Bone marrow aspirate smear
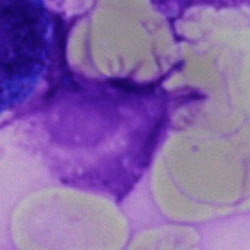
Artifact.